Bone marrow smear:
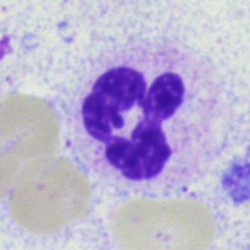 Polymorphonuclear neutrophil.